Cropped around one cell; peripheral blood film — 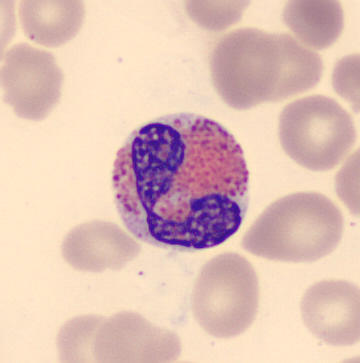
Morphological class = eosinophil.